Peripheral blood smear. 400 by 400 pixels: 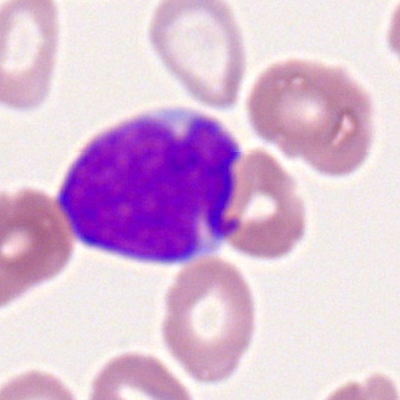Q: What is the morphological classification of this cell?
A: A myeloblast.